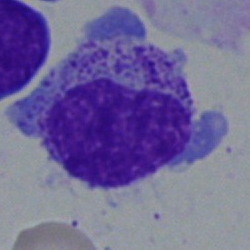 Impression — myelocyte.